Field centered on one cell · bone marrow smear:
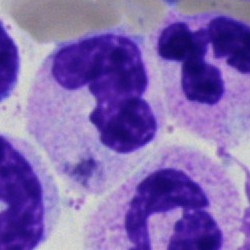
Q: What cell is this?
A: This is a polymorphonuclear neutrophil.